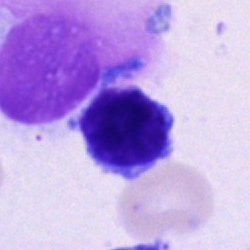

Q: Which cell type is shown here?
A: This is a lymphocyte.